Peripheral blood film.
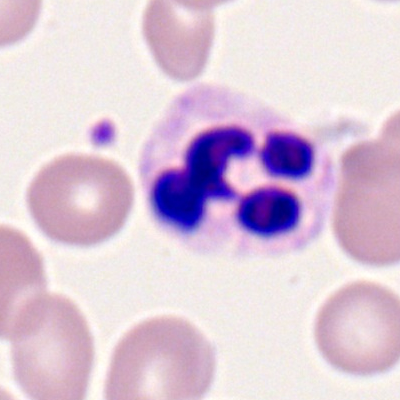
Cell type: neutrophil (segmented).